Bone marrow aspirate smear.
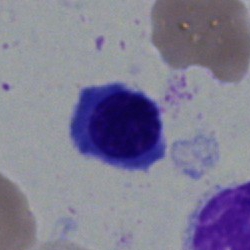

Specimen: bone marrow smear.
Cell: nucleated red cell.